Bone marrow smear. 250×250:
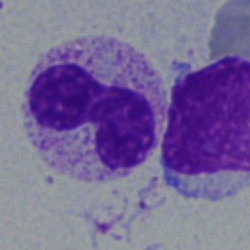A stab cell.